Bone marrow smear.
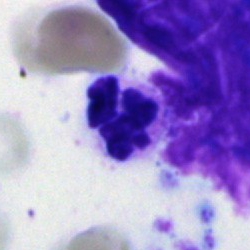

Q: Identify the cell.
A: It is a neutrophil (segmented).